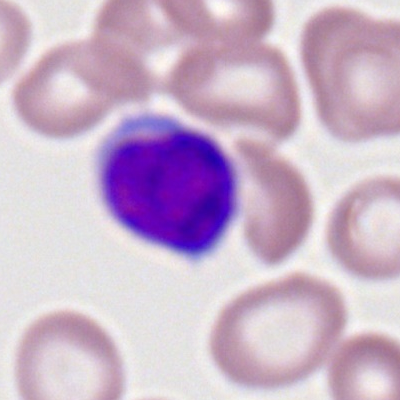 Q: What is shown here?
A: This is a lymphocyte.